Image size 250×250; bone marrow aspirate smear: 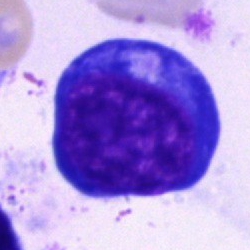 Morphology — proerythroblast.